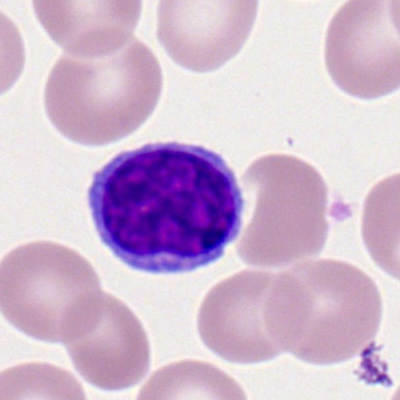
Specimen: peripheral blood film.
Morphological class: typical lymphocyte.
Lineage: lymphoid.